Cropped around one cell; bone marrow smear:
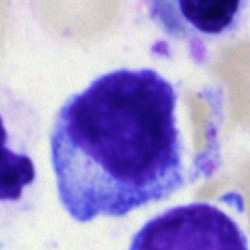
The cell is myelocyte.